Bone marrow aspirate smear. Brightfield microscopy, 40× oil immersion:
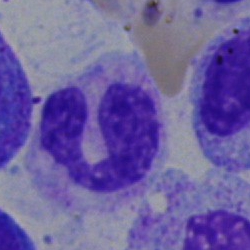
Showing a stab cell.